Bone marrow smear; Pappenheim-stained: 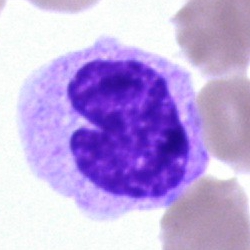

The cell shown is a monocyte.